Bone marrow smear; cropped around one cell: 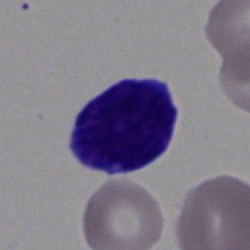Impression — blast.